360×363; peripheral blood smear.
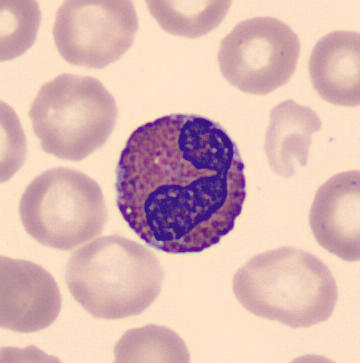Cell at the center identified as an eosinophil.